Peripheral blood film:
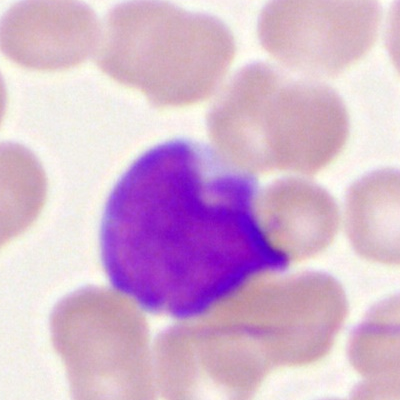

Morphological class: myeloblast.